Bone marrow aspirate smear: 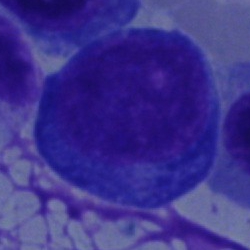

Pronormoblast.